Bone marrow smear:
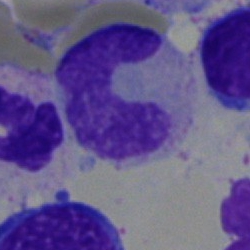
{"cell_type": "neutrophil (band)", "lineage": "myeloid"}